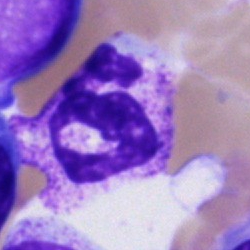
The cell is neutrophil (segmented).